Peripheral blood smear — 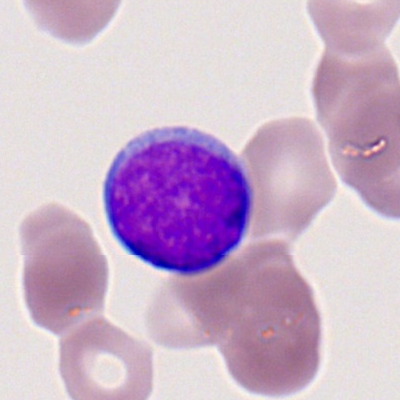
Cell type — myeloblast.